Single-cell crop. May-Grünwald-Giemsa/Pappenheim stain. Bone marrow aspirate smear
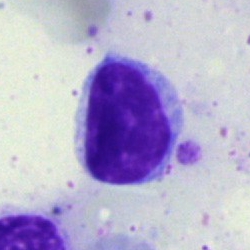 {"cell_type": "lymphocyte", "lineage": "lymphoid"}